250×250 px. Bone marrow smear: 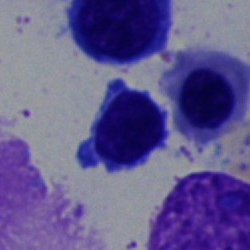The cell type is lymphocyte.